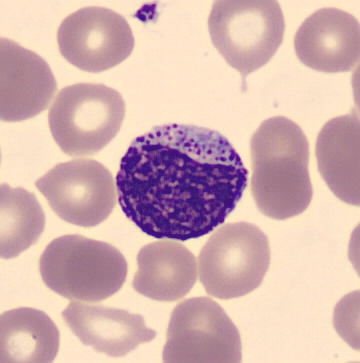 The morphological class is myelocyte.

Preparation: Peripheral blood film.